Bone marrow smear: 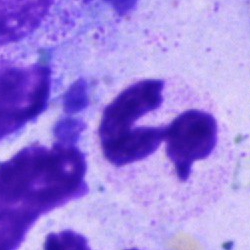

Morphology consistent with a segmented neutrophil.